Bone marrow aspirate smear: 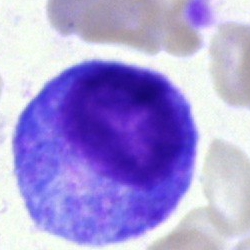Specimen: bone marrow smear.
Classification: progranulocyte.